Bone marrow smear
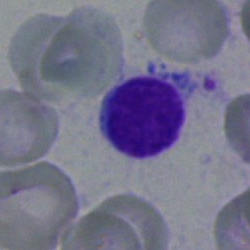
Lymphocyte.